Bone marrow aspirate smear
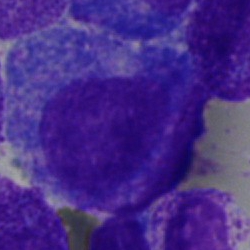 Progranulocyte.